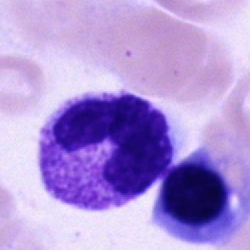
Impression — neutrophil (segmented).